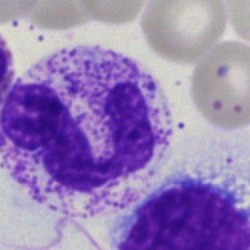
Q: Identify the cell.
A: This is a segmented neutrophil.